Bone marrow aspirate smear; MGG-stained.
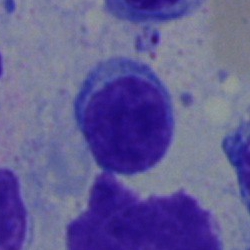

Classification — lymphocyte.